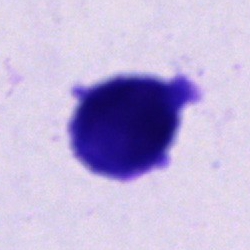Cell type = unidentifiable cell.